Bone marrow aspirate smear:
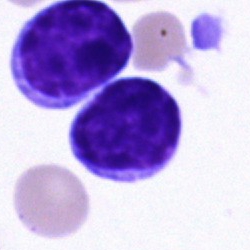Morphology consistent with a lymphocyte.